Bone marrow smear — 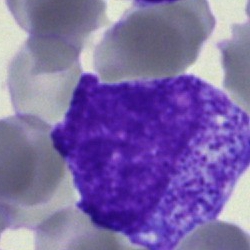
Cell at the center identified as a progranulocyte.